Bone marrow smear — 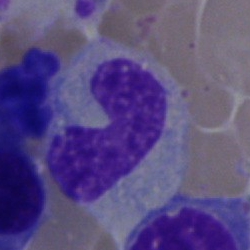Cell — band-form neutrophil.